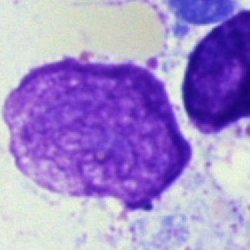
Impression → artefact.